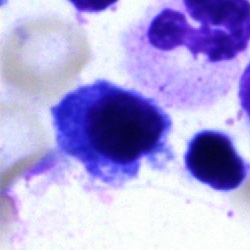 Showing a nucleated red blood cell.